Bone marrow smear: 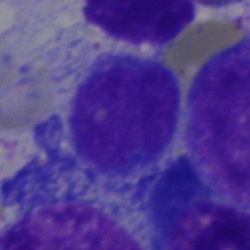
This is a lymphocyte.